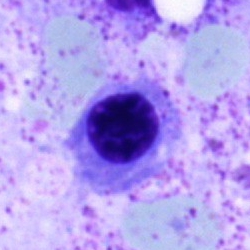Morphology → erythroblast.